Single-cell crop. 250×250. Bone marrow smear — 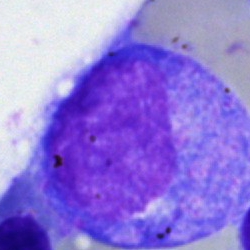Specimen: bone marrow smear.
Classification: promyelocyte.
Lineage: myeloid.